Bone marrow smear; single-cell crop:
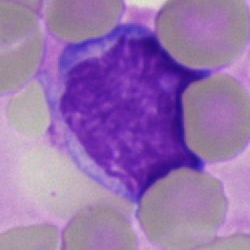The cell is lymphocyte.